Bone marrow smear:
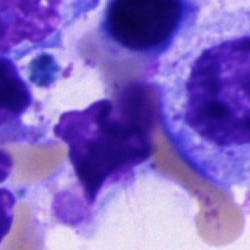Q: What type of cell is this?
A: It is an unidentifiable cell.